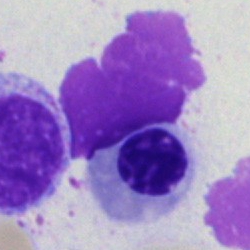Impression — nucleated red blood cell.